Bone marrow aspirate smear: 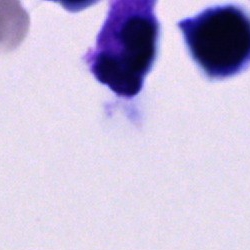 Morphological class — unidentifiable cell.